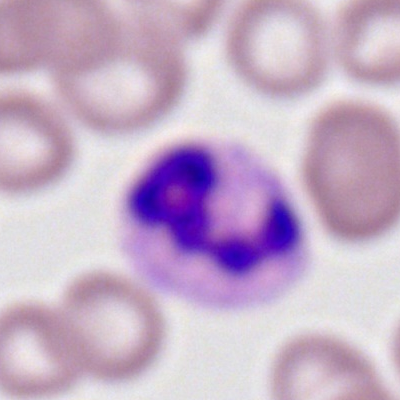

Peripheral blood film, cell at the center — polymorphonuclear neutrophil.